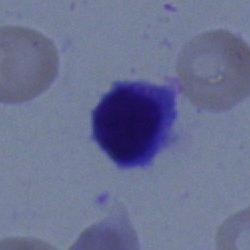The cell type is normoblast.